Bone marrow smear:
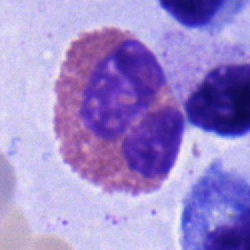 Q: What cell is this?
A: This is an eosinophilic granulocyte.